Bone marrow aspirate smear — 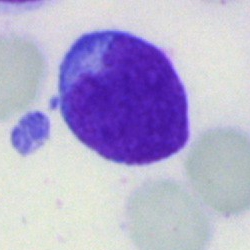Impression → blast.